Bone marrow aspirate smear:
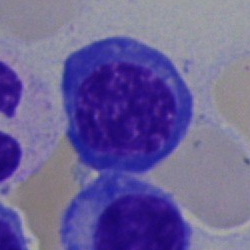A plasmacyte.